Bone marrow aspirate smear. 250 by 250 pixels
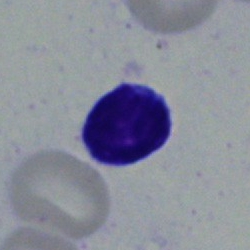

The cell shown is a lymphocyte.